Bone marrow smear; cropped around one cell: 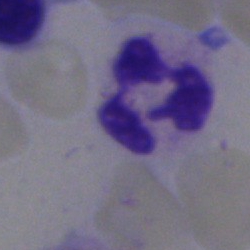Specimen: bone marrow aspirate smear.
Cell type: polymorphonuclear neutrophil.
Lineage: myeloid.